Bone marrow aspirate smear
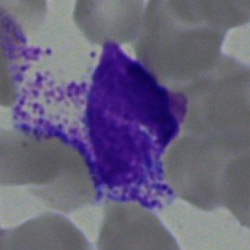Neutrophil (band).